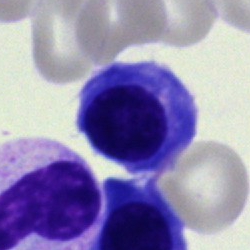 The cell type is nucleated red cell.